Bone marrow smear: 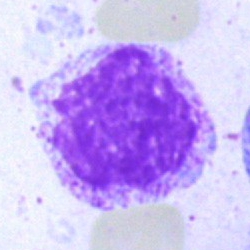{"cell_type": "artefact"}